Cell of interest centered in the field; 250×250; bone marrow smear: 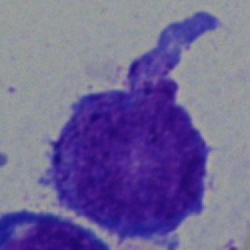 Specimen: bone marrow aspirate smear.
Classification: blast.